Bone marrow smear
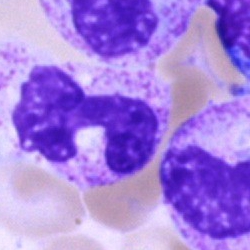
Segmented neutrophil.